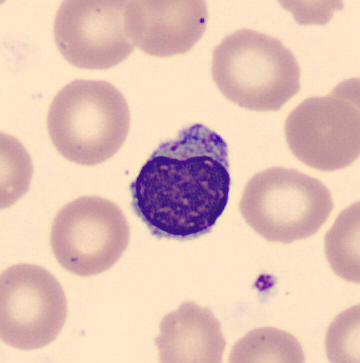This is a lymphocyte.
Acquisition: MGG-stained · peripheral blood smear.